Bone marrow aspirate smear — 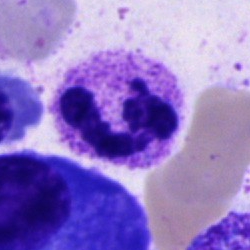

Polymorphonuclear neutrophil.